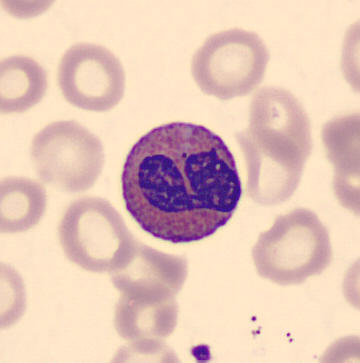 Cell type: eosinophil.
Peripheral blood smear.